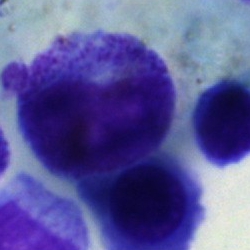Bone marrow smear showing a progranulocyte.